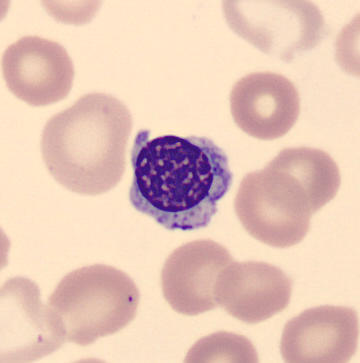 Image: CellaVision DM96.
Specimen: peripheral blood smear.
Cell: nucleated red cell.